Bone marrow aspirate smear · field centered on one cell — 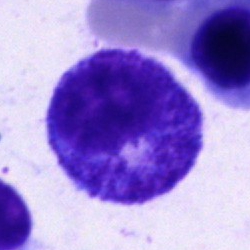 The cell is progranulocyte.